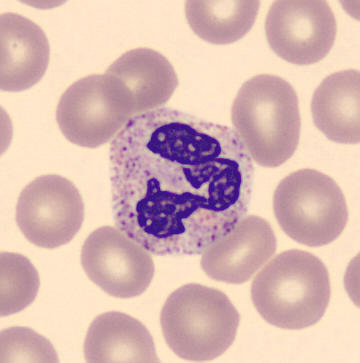 Peripheral blood smear. Cell at the center identified as a polymorphonuclear neutrophil.